40× oil immersion · bone marrow smear:
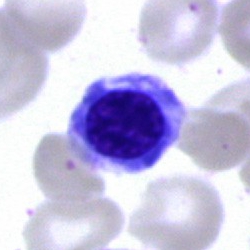

Morphology — erythroblast.